Bone marrow smear
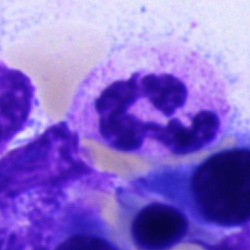 Cell at the center identified as a lymphocyte.